Bone marrow smear:
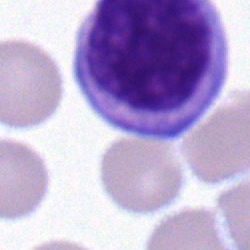

Q: What type of cell is this?
A: A lymphocyte.